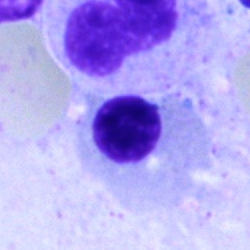Q: Which cell type is shown here?
A: It is a nucleated red blood cell.